250×250 px. Bone marrow aspirate smear.
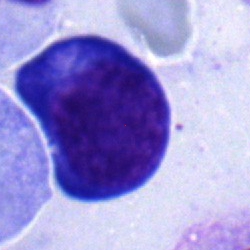
Cell at the center identified as a pronormoblast.